Bone marrow smear: 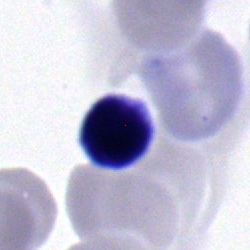

{"cell_type": "lymphocyte"}